Bone marrow aspirate smear · MGG-stained.
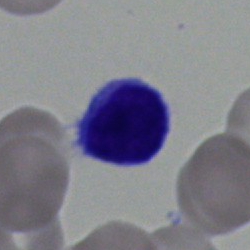
Cell at the center identified as a lymphocyte.